Cropped around one cell; bone marrow smear; 250×250 px.
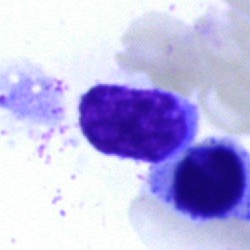
Impression — lymphocyte.